Cropped around one cell; bone marrow aspirate smear.
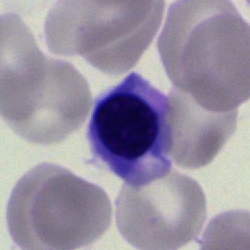
Impression → normoblast.